Bone marrow smear — 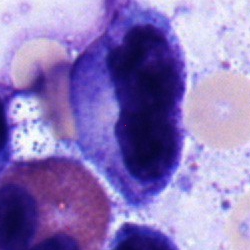Q: Identify the cell.
A: It is a promyelocyte.